Bone marrow smear — 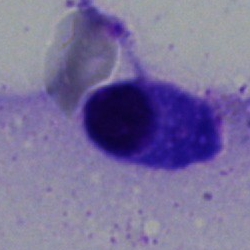 Cell at the center identified as a plasmacyte.